Bone marrow smear.
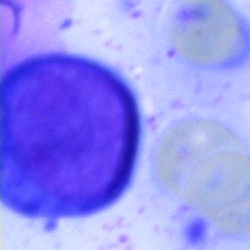A pronormoblast.